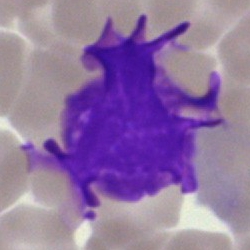
Bone marrow smear showing an artifact.